Bone marrow aspirate smear
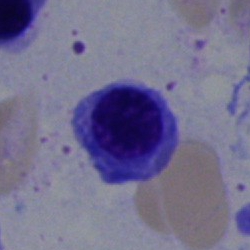 Q: Which cell type is shown here?
A: It is a nucleated red blood cell.